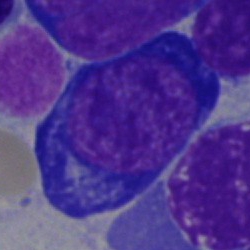
Classification — nucleated red cell.